Cell of interest centered in the field. Bone marrow aspirate smear.
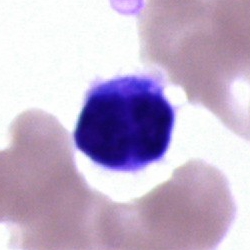

Lymphocyte.